Peripheral blood smear:
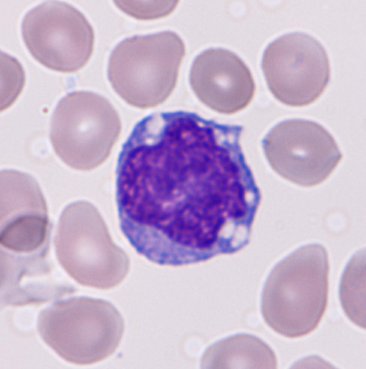
The cell shown is a monocyte.